Bone marrow aspirate smear; 250×250; MGG-stained
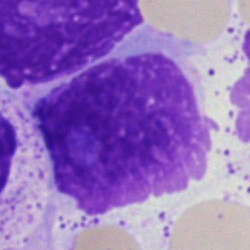
Cell — artefact.